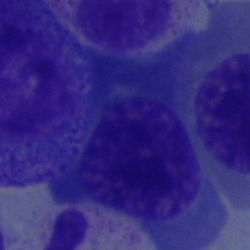
Q: What is the morphological classification of this cell?
A: This is an erythroblast.